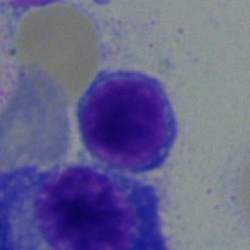 Showing a lymphocyte.